250 by 250 pixels. Bone marrow aspirate smear. Cropped around one cell — 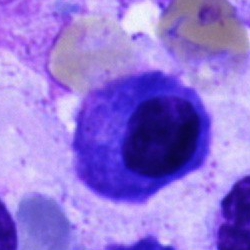 Q: What is shown here?
A: This is a plasmacyte.